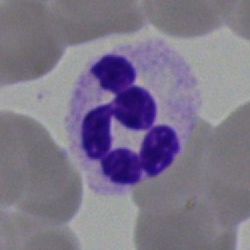

Classification = segmented neutrophil.